Bone marrow aspirate smear — 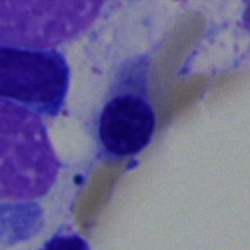
Showing an erythroblast.